Bone marrow smear: 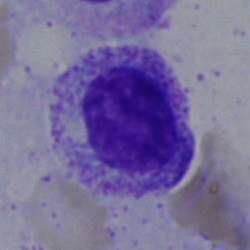 The cell shown is a myelocyte.